Bone marrow smear.
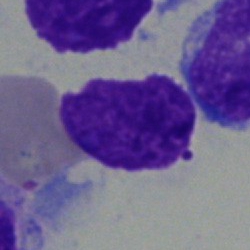
An artifact.